Bone marrow aspirate smear. Cropped around one cell.
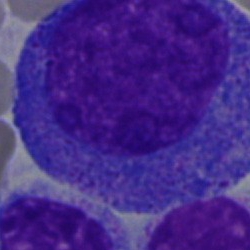
A promyelocyte.